Single-cell crop · bone marrow smear: 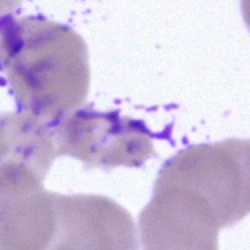 Cell type = artefact.